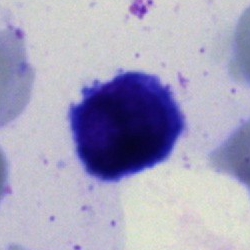 {"cell_type": "artifact"}